Bone marrow smear.
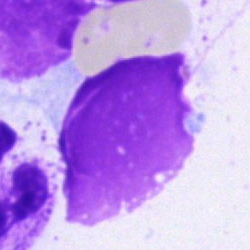Specimen: bone marrow smear.
Cell: artifact.